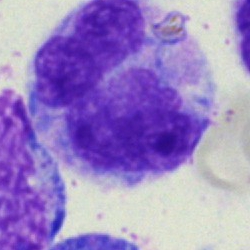

This is a monocyte.